Bone marrow smear:
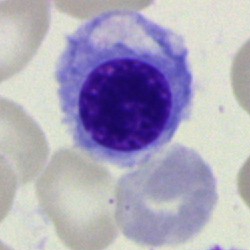 Q: Identify the cell.
A: A nucleated red cell.